Brightfield, 40× oil-immersion objective · cropped around one cell · bone marrow aspirate smear — 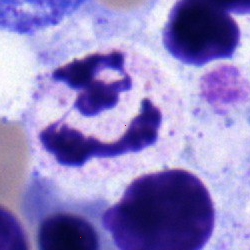
Morphology → stab cell.